Bone marrow smear: 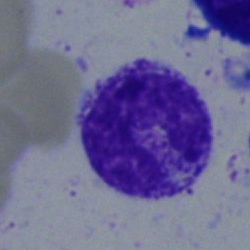

Cell type: band-form neutrophil.